Bone marrow smear. May-Grünwald-Giemsa stain:
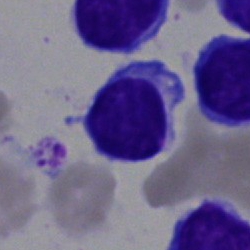

Lymphocyte.